Image size 250×250; 40× objective, oil immersion; bone marrow aspirate smear — 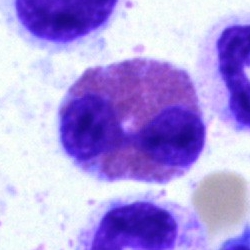 Impression — eosinophil.